Bone marrow aspirate smear:
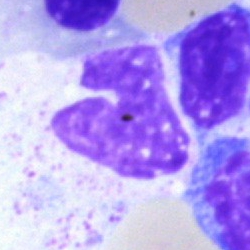Cell type = artifact.